Bone marrow smear. Pappenheim-stained
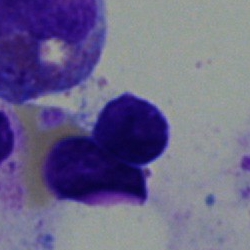Q: What is the morphological classification of this cell?
A: Lymphocyte.